Bone marrow smear — 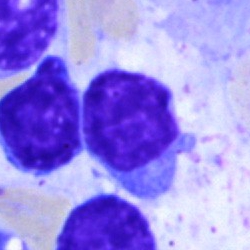

Classification: lymphocyte.